Bone marrow aspirate smear · MGG-stained · 250×250 px — 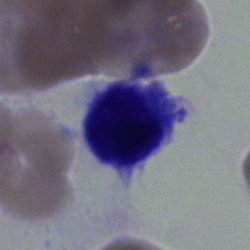Cell: lymphocyte.